Peripheral blood film — 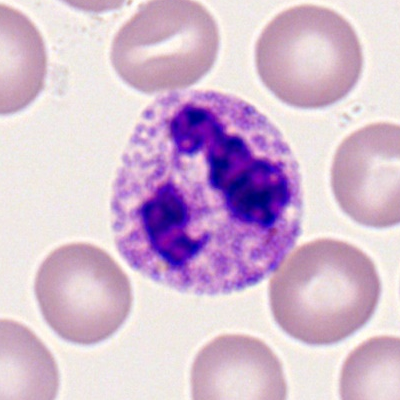
Morphology — polymorphonuclear neutrophil.